Bone marrow aspirate smear. Cell of interest centered in the field:
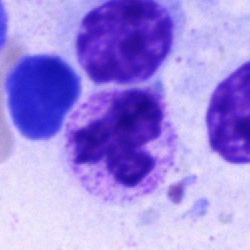 This is a polymorphonuclear neutrophil.